May-Grünwald-Giemsa/Pappenheim stain · bone marrow aspirate smear · brightfield microscopy, 40× oil immersion — 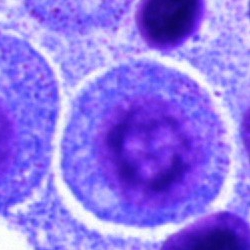

The cell shown is a progranulocyte.